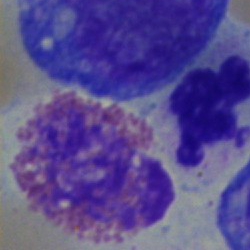

The classification is eosinophil.